Bone marrow smear · brightfield, 40× oil-immersion objective:
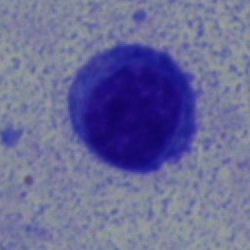

Cell type = plasmacyte.